Bone marrow aspirate smear. 250 by 250 pixels
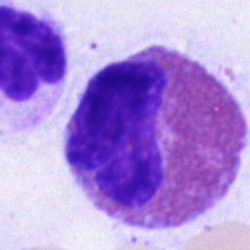Classification — eosinophil.